250×250 px. Bone marrow smear: 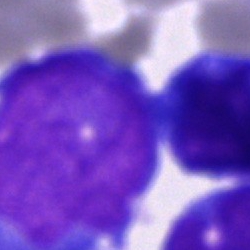
This is a blast.